Peripheral blood smear: 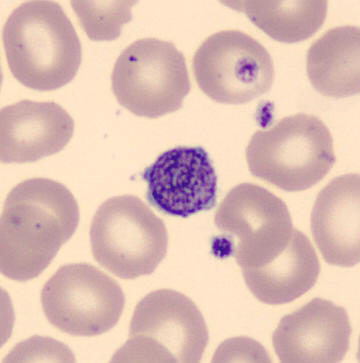
Platelet.